Bone marrow smear.
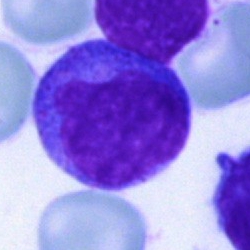
Specimen: bone marrow aspirate smear.
Cell: progranulocyte.